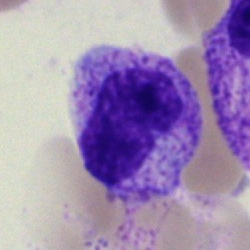
Bone marrow smear showing a metamyelocyte.